Bone marrow aspirate smear:
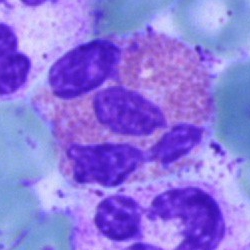

Eosinophilic granulocyte.